Bone marrow aspirate smear — 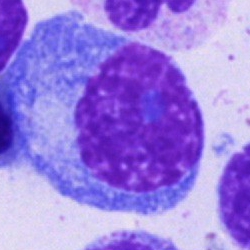

This is a plasmacyte.